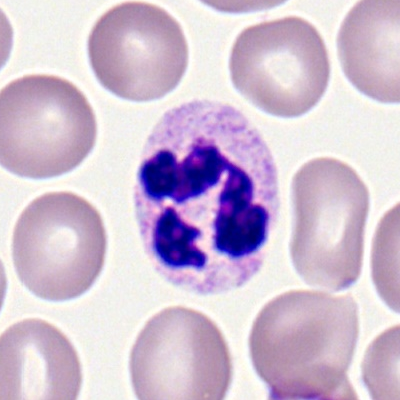 A polymorphonuclear neutrophil.